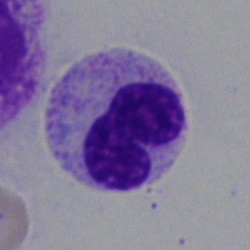Impression → stab cell.